250×250 px. Brightfield microscopy, 40× oil immersion. Bone marrow aspirate smear: 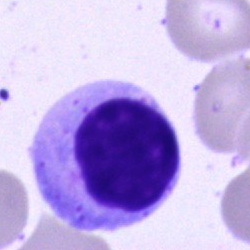

Showing an unidentifiable cell.